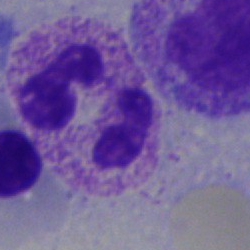Impression → polymorphonuclear neutrophil.